Field centered on one cell · bone marrow aspirate smear.
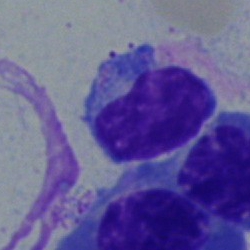 Q: Which cell type is shown here?
A: A lymphocyte.